Bone marrow smear.
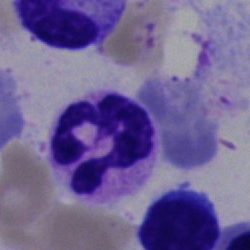Cell type — polymorphonuclear neutrophil.